Peripheral blood film · image size 400×400.
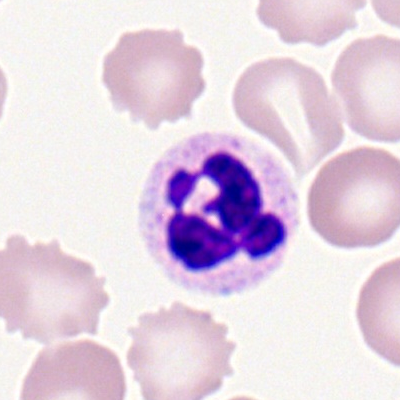

The cell shown is a segmented neutrophil.